Bone marrow smear: 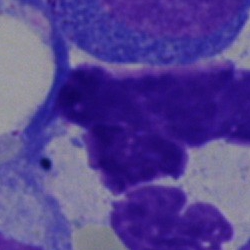
Cell type — artifact.